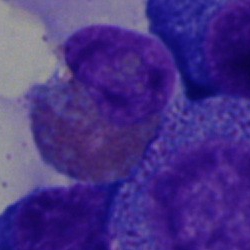 An eosinophilic granulocyte.